Bone marrow smear.
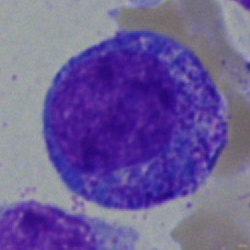

Q: Which cell type is shown here?
A: A promyelocyte.